Bone marrow smear; 40× objective, oil immersion:
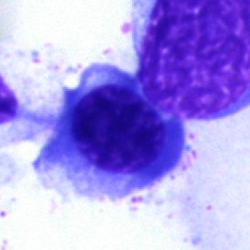This is an erythroblast.